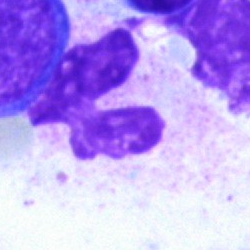

{"cell_type": "artefact"}